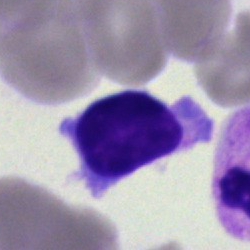

Specimen: bone marrow aspirate smear.
Classification: lymphocyte.
Lineage: lymphoid.